Bone marrow smear
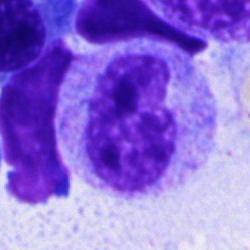Specimen: bone marrow smear.
Morphological class: metamyelocyte.
Lineage: myeloid.